Bone marrow smear
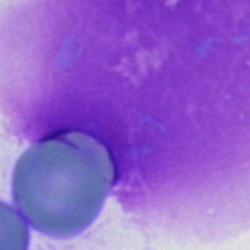Artefact.